Bone marrow smear.
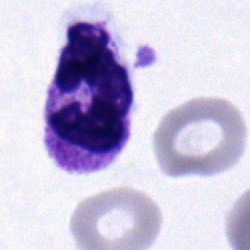

Q: Identify the cell.
A: This is a polymorphonuclear neutrophil.